Bone marrow smear: 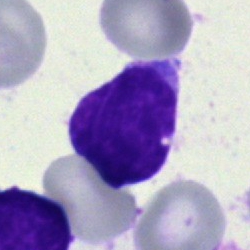
{"cell_type": "blast cell"}